Pappenheim-stained; bone marrow aspirate smear; 250×250.
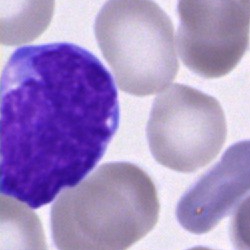

Cell: lymphocyte.